Bone marrow aspirate smear; image size 250×250; 40× oil immersion — 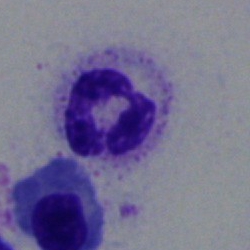 Q: What is the morphological classification of this cell?
A: Neutrophil (segmented).